Bone marrow aspirate smear: 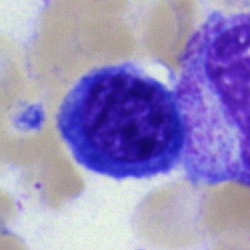

Morphology — nucleated red blood cell.